Image size 250×250. 40× objective, oil immersion. Bone marrow aspirate smear:
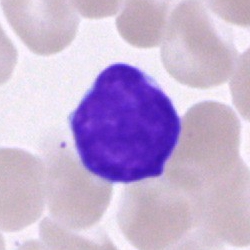
Q: What cell is this?
A: A lymphocyte.